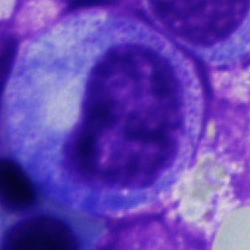 A progranulocyte.